Bone marrow smear · May-Grünwald-Giemsa/Pappenheim stain: 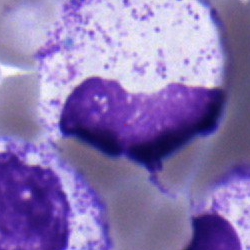Cell type = band neutrophil.